40× oil immersion; bone marrow aspirate smear; 250×250 — 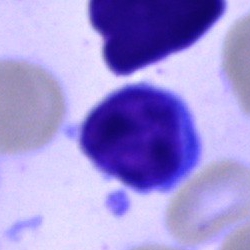 Cell at the center identified as a lymphocyte.